40× oil immersion. Bone marrow smear — 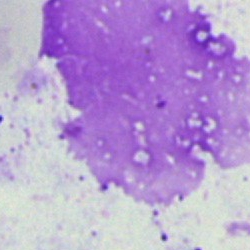
Cell type = artifact.